Bone marrow aspirate smear · 40× objective, oil immersion — 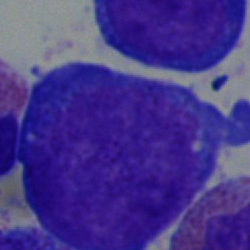
A progranulocyte.